Bone marrow smear · MGG-stained
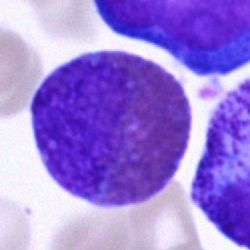

The cell is eosinophil.